Bone marrow aspirate smear: 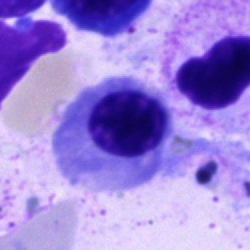Cell = normoblast.